Peripheral blood smear. M8 digital microscope (Precipoint), 100× oil immersion. Romanowsky stain:
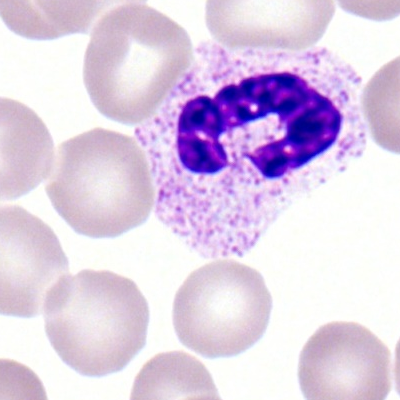Q: What type of cell is this?
A: It is a segmented neutrophil.